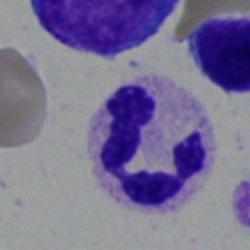The cell shown is a segmented neutrophil.